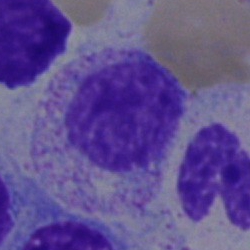Q: Which cell type is shown here?
A: A myelocyte.